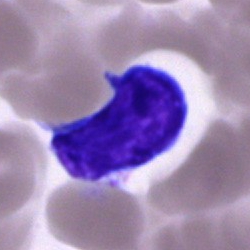 Specimen: bone marrow aspirate smear.
Morphological class: lymphocyte.